Bone marrow aspirate smear · image size 250×250: 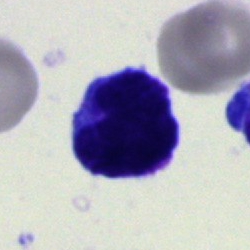Showing a blast.